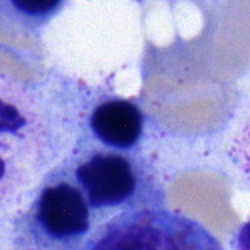

Q: What type of cell is this?
A: A nucleated red cell.